Peripheral blood film:
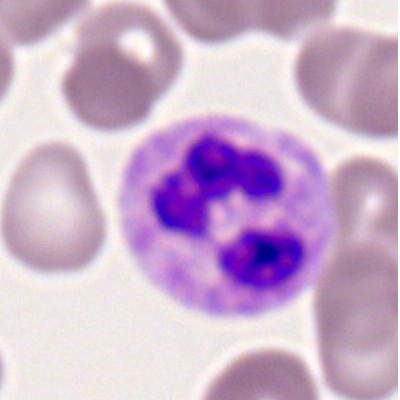

Segmented neutrophil.